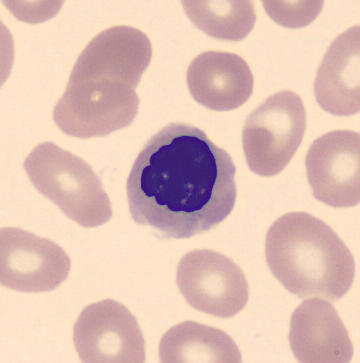 This is a normoblast. Image: Peripheral blood smear.